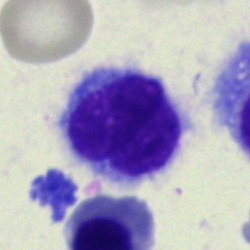Bone marrow aspirate smear, cell at the center — hairy cell.